Bone marrow smear · May-Grünwald-Giemsa stain:
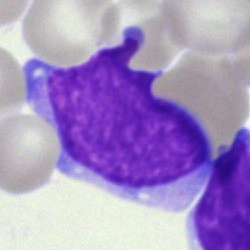

Q: What type of cell is this?
A: It is a blast cell.